May-Grünwald-Giemsa stain · bone marrow smear · image size 250×250
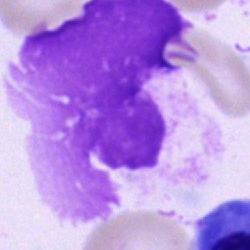 Morphological class: artifact.